250×250 px · 40× objective, oil immersion · bone marrow aspirate smear: 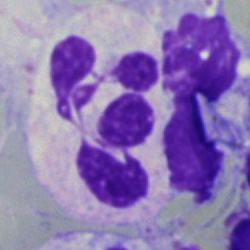

Neutrophil (segmented).